Bone marrow smear: 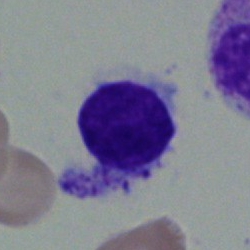 A lymphocyte.